Bone marrow aspirate smear · brightfield microscopy, 40× oil immersion.
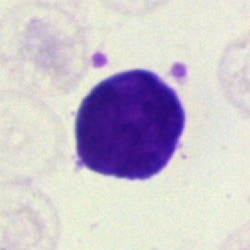

Classification = lymphocyte.